May-Grünwald-Giemsa stain · bone marrow smear — 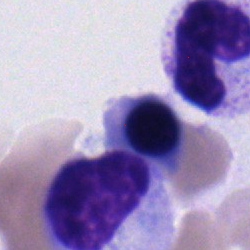
Impression → myelocyte.